40× oil immersion · bone marrow smear — 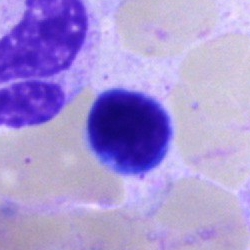
Cell type: lymphocyte.